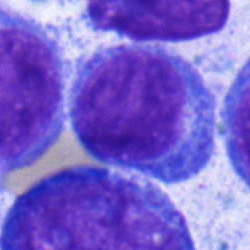

Cell at the center identified as a blast.